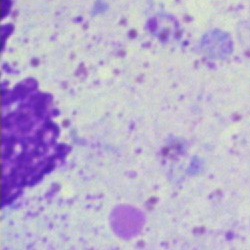 The cell shown is an artefact.